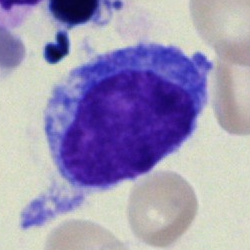A blast.